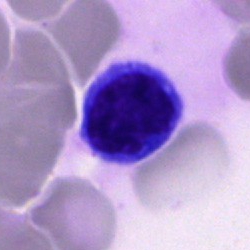

Cell at the center identified as a lymphocyte.